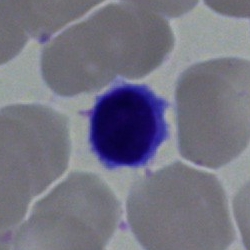 The cell shown is a lymphocyte.